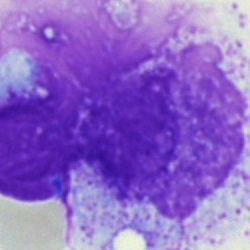
Specimen: bone marrow smear.
Morphological class: artifact.